Bone marrow aspirate smear
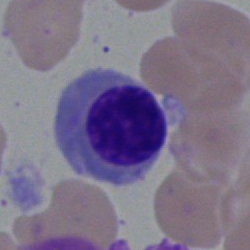Impression — nucleated red blood cell.